Bone marrow smear. Single-cell crop.
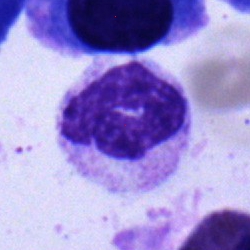Specimen: bone marrow aspirate smear.
Cell type: neutrophil (segmented).
Lineage: myeloid.